Bone marrow smear · May-Grünwald-Giemsa/Pappenheim stain: 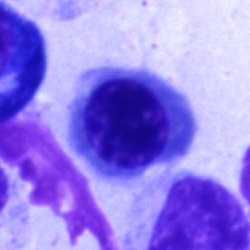
Q: What is shown here?
A: It is an erythroblast.